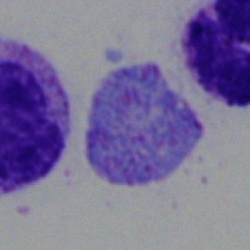

Cell at the center identified as an artefact.